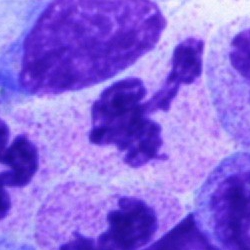

{"cell_type": "polymorphonuclear neutrophil", "lineage": "myeloid"}